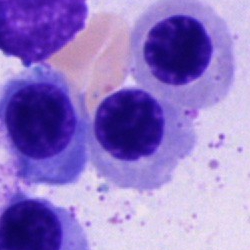 Specimen: bone marrow aspirate smear.
Classification: normoblast.